Cell of interest centered in the field · bone marrow aspirate smear
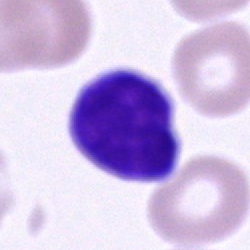Classification: lymphocyte.